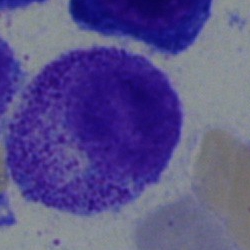 Q: What cell is this?
A: Myelocyte.